Image size 250×250. Bone marrow smear:
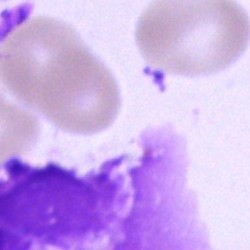
Showing an artefact.